Peripheral blood smear:
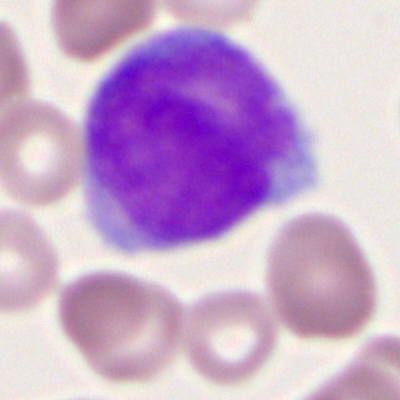Q: What type of cell is this?
A: It is a myeloblast.